100× oil immersion; peripheral blood smear:
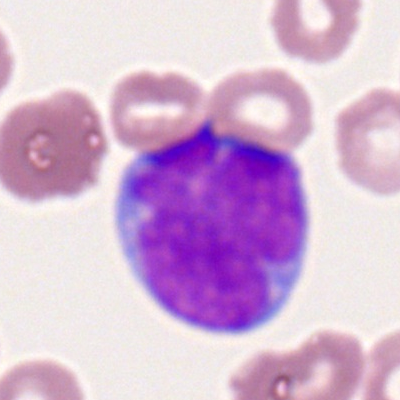

Myeloblast.